Cropped around one cell; Pappenheim-stained; bone marrow aspirate smear.
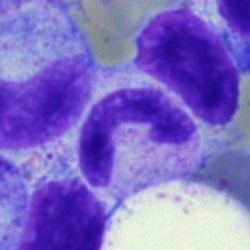Q: What cell is this?
A: Stab cell.